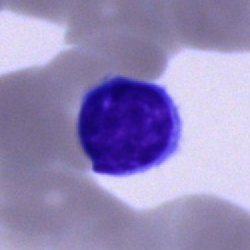
Specimen: bone marrow aspirate smear.
Cell: lymphocyte.